Bone marrow aspirate smear; image size 250×250
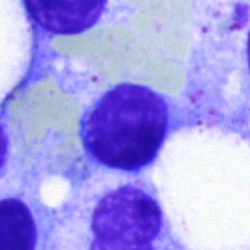 Q: Which cell type is shown here?
A: This is a lymphocyte.